Image size 250×250. Bone marrow aspirate smear. May-Grünwald-Giemsa stain
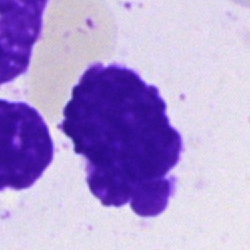Q: What is shown here?
A: This is an artifact.